Bone marrow smear — 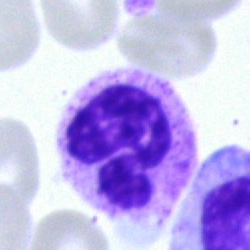
Cell = neutrophil (segmented).